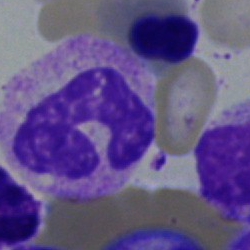Cell at the center identified as a band neutrophil.